Bone marrow aspirate smear: 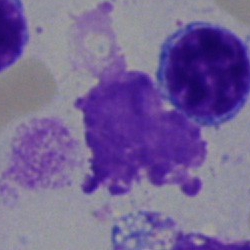Cell — lymphocyte.